Bone marrow smear. Field centered on one cell:
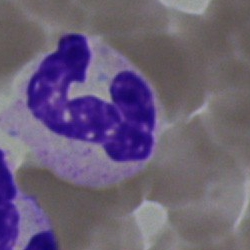
Neutrophil (segmented).